Cropped around one cell · bone marrow smear: 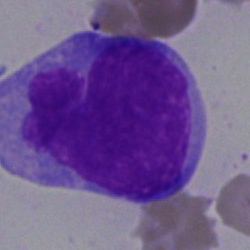 Cell: blast cell.